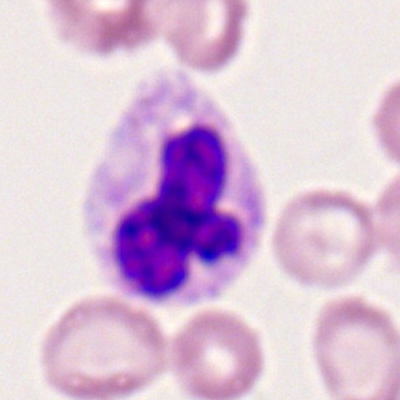

Peripheral blood film, cell at the center — neutrophil (segmented).